Bone marrow aspirate smear.
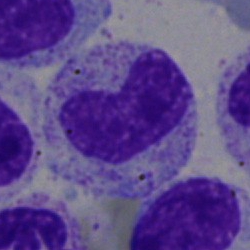

Q: Identify the cell.
A: This is a neutrophil (band).